Single-cell crop. Peripheral blood film — 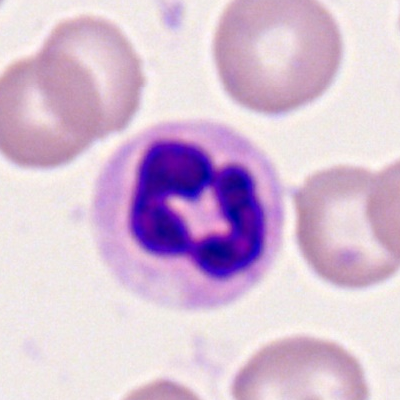 A segmented neutrophil.